Bone marrow aspirate smear
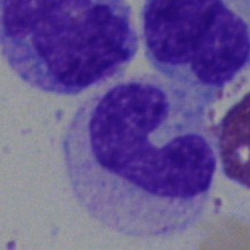

Morphology consistent with a band neutrophil.